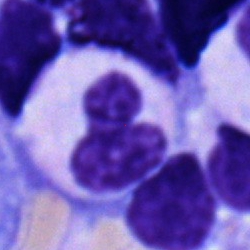

Q: What cell is this?
A: A stab cell.